Peripheral blood film — 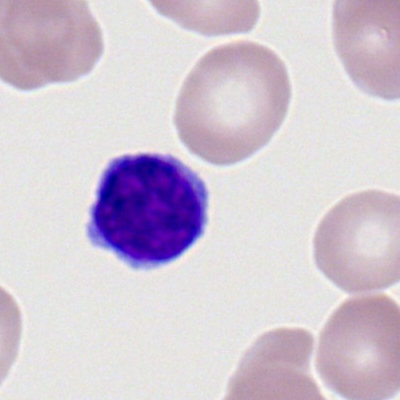

Specimen: peripheral blood smear.
Morphological class: typical lymphocyte.